250×250 px; bone marrow smear: 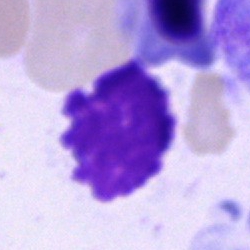
Cell type = artefact.